Bone marrow smear:
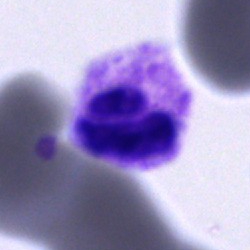

Cell at the center identified as a polymorphonuclear neutrophil.